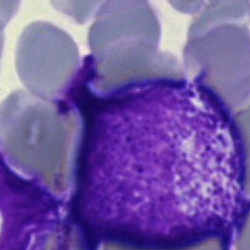 Bone marrow aspirate smear, cell at the center — myelocyte.